Peripheral blood film.
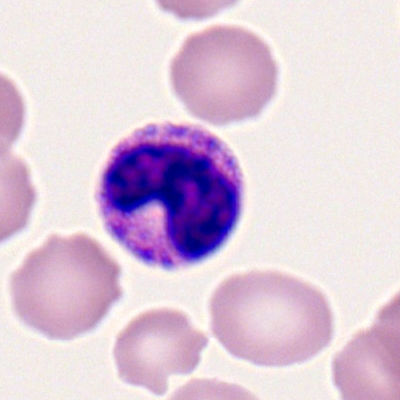

The morphological class is neutrophil (band).